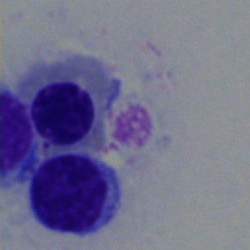The morphological class is erythroblast.